250 by 250 pixels. Bone marrow smear: 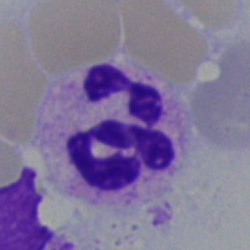

The cell shown is a polymorphonuclear neutrophil.